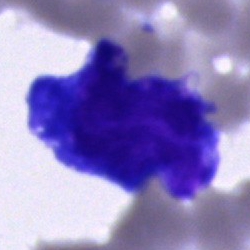
Bone marrow aspirate smear, cell at the center — blast.